MGG-stained. 250 by 250 pixels. Bone marrow aspirate smear: 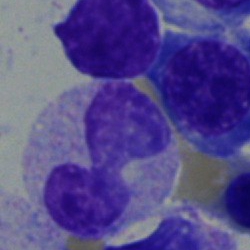
Cell: band-form neutrophil.